Bone marrow aspirate smear.
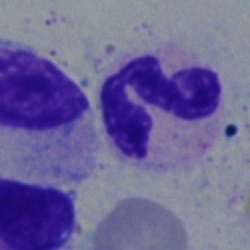
Specimen: bone marrow smear.
Classification: neutrophil (segmented).
Lineage: myeloid.